250 by 250 pixels · bone marrow smear · MGG-stained — 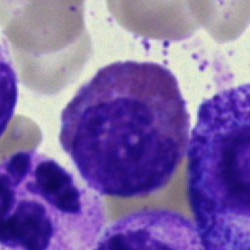
Morphological class = eosinophilic granulocyte.